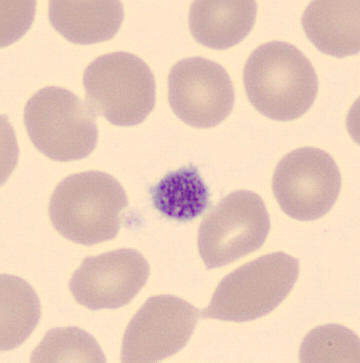
Morphological class: platelet. MGG stain. Peripheral blood film.